Cell of interest centered in the field. Bone marrow smear
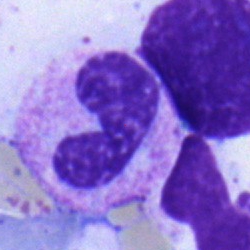Morphological class: stab cell.